Cropped around one cell · bone marrow smear.
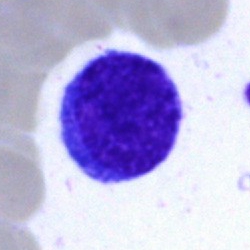

Morphology → lymphocyte.